Bone marrow smear.
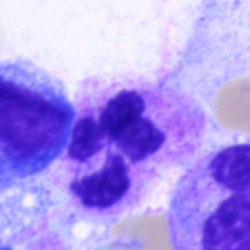
Q: What is shown here?
A: This is a polymorphonuclear neutrophil.